Bone marrow smear — 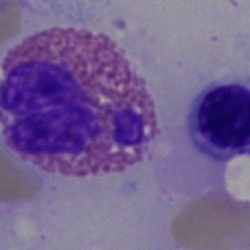 Morphological class — eosinophilic granulocyte.